Bone marrow aspirate smear
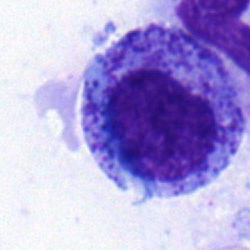 A promyelocyte.